Bone marrow aspirate smear · single-cell crop
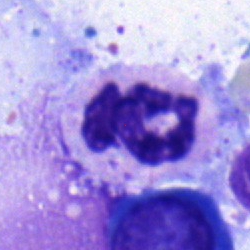

Classification = neutrophil (segmented).